Bone marrow smear; MGG-stained; cropped around one cell: 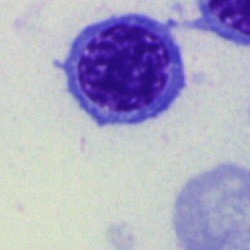
Morphology — nucleated red cell.